Bone marrow smear. 250×250 — 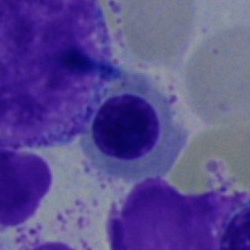 Impression → nucleated red blood cell.